Bone marrow aspirate smear.
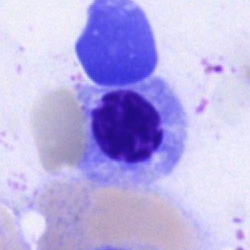
The morphological class is nucleated red blood cell.